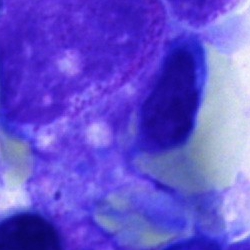

Bone marrow smear showing an artefact.